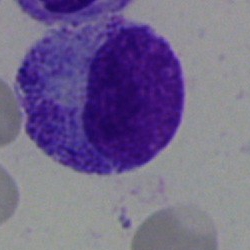
Impression → myelocyte.